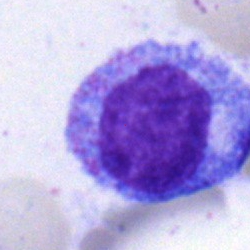Bone marrow smear showing a progranulocyte.